Bone marrow aspirate smear:
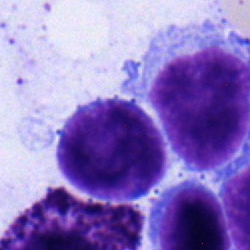Specimen: bone marrow aspirate smear.
Cell: lymphocyte.